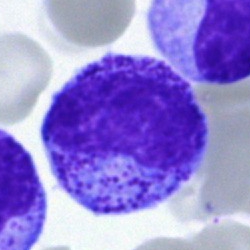 Q: What cell is this?
A: It is a metamyelocyte.